Peripheral blood smear: 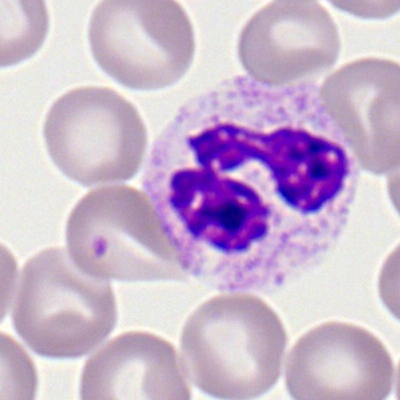A polymorphonuclear neutrophil.